Cropped around one cell. Pappenheim-stained. Bone marrow smear — 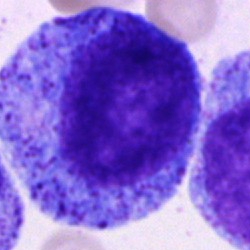

Cell: progranulocyte.